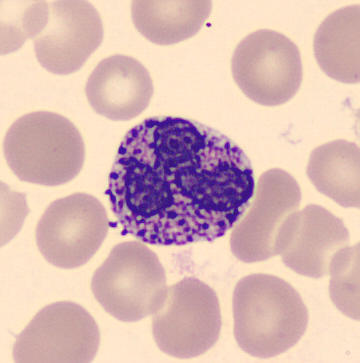
This is a basophilic granulocyte.

Acquisition: 360×363 px. Peripheral blood film.